Bone marrow aspirate smear. Field centered on one cell. Image size 250×250.
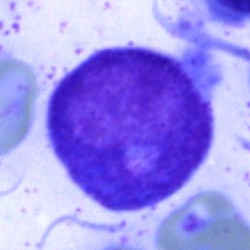
Showing a progranulocyte.